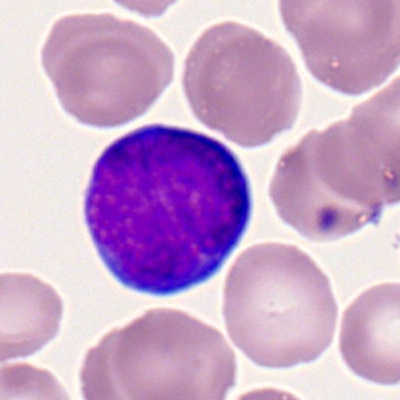
Specimen: peripheral blood smear.
Morphological class: myeloid blast.
Lineage: myeloid.